Bone marrow aspirate smear · 40× objective, oil immersion: 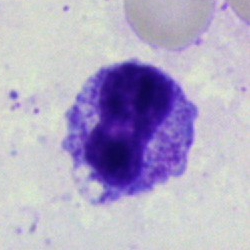The cell shown is a metamyelocyte.